Peripheral blood film.
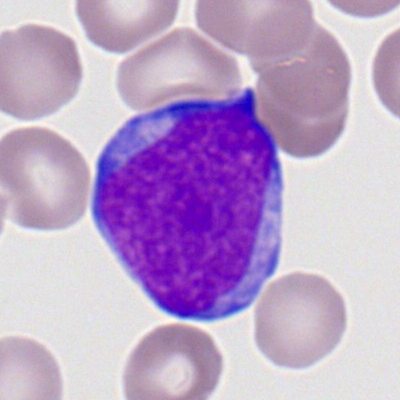 Morphology consistent with a myeloblast.